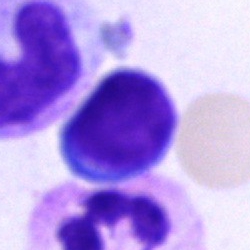
Q: What cell is this?
A: This is a lymphocyte.